Bone marrow aspirate smear.
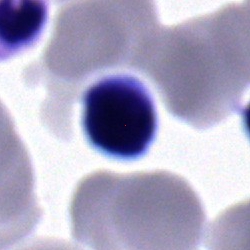
Cell at the center identified as a lymphocyte.